Single-cell crop. Bone marrow aspirate smear.
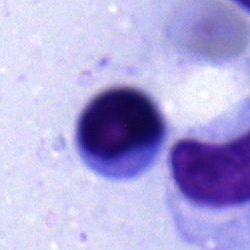

Q: Identify the cell.
A: It is a lymphocyte.